Bone marrow smear — 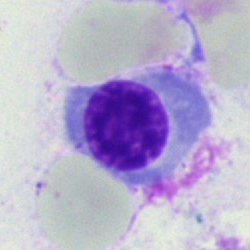

Nucleated red blood cell.